Bone marrow aspirate smear; brightfield, 40× oil-immersion objective — 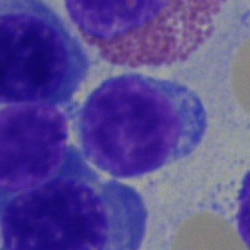

Specimen: bone marrow aspirate smear.
Cell type: lymphocyte.
Lineage: lymphoid.